Bone marrow smear: 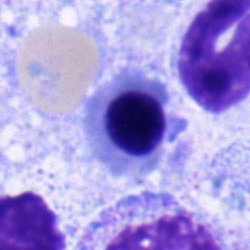
Q: What is the morphological classification of this cell?
A: This is a nucleated red blood cell.